Bone marrow smear · May-Grünwald-Giemsa/Pappenheim stain · 250×250 — 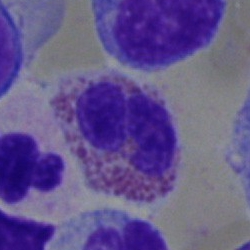 Morphology consistent with an eosinophilic granulocyte.